Bone marrow aspirate smear:
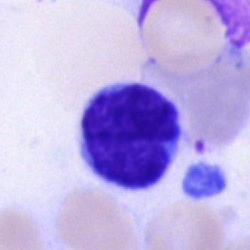 Lymphocyte.